Bone marrow aspirate smear; May-Grünwald-Giemsa/Pappenheim stain — 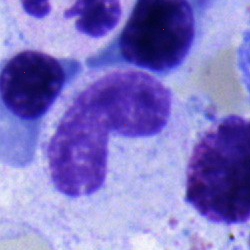

Morphological class = band-form neutrophil.